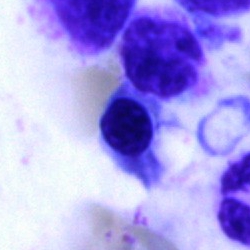 Bone marrow smear showing a nucleated red blood cell.